Bone marrow smear
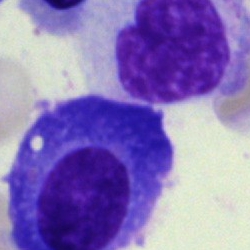 Morphological class: plasma cell.